Bone marrow aspirate smear; 250 by 250 pixels; May-Grünwald-Giemsa/Pappenheim stain — 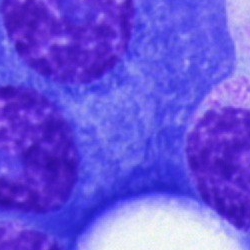

Cell type: plasmacyte.